Bone marrow smear.
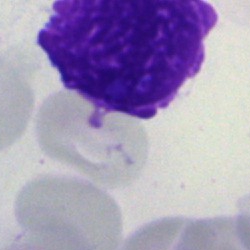 Morphological class — artifact.